Bone marrow smear: 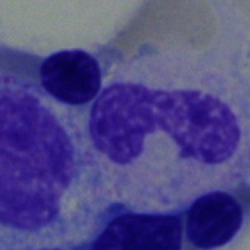 Morphology → band-form neutrophil.